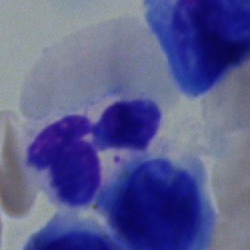 Morphological class — polymorphonuclear neutrophil.